100× objective, oil immersion · peripheral blood smear · Romanowsky-type stain: 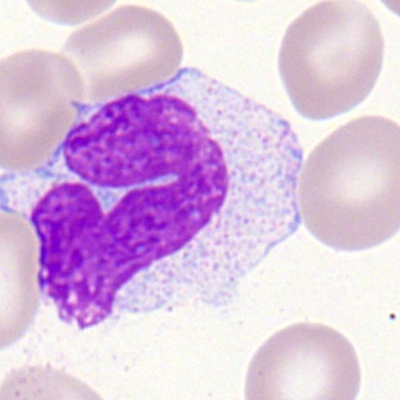
A monocyte.